Bone marrow aspirate smear: 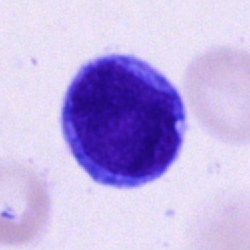
Classification = monocyte.